Bone marrow smear — 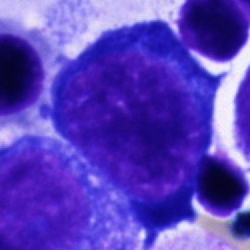The cell type is nucleated red cell.